Pappenheim-stained; bone marrow aspirate smear
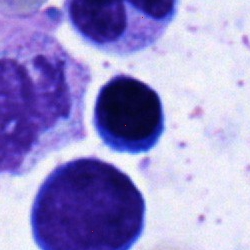 Cell at the center identified as a lymphocyte.